Brightfield microscopy, 40× oil immersion; bone marrow smear:
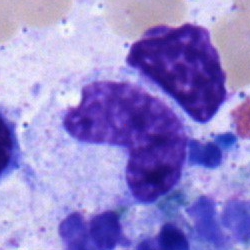

Impression — metamyelocyte.